Peripheral blood smear: 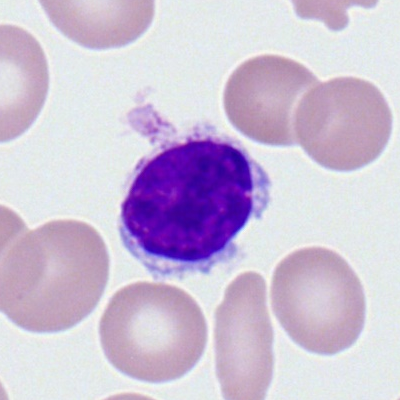 Morphological class — typical lymphocyte.